May-Grünwald-Giemsa/Pappenheim stain; bone marrow aspirate smear
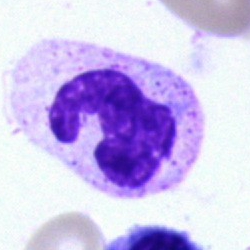

Specimen: bone marrow aspirate smear.
Morphological class: neutrophil (segmented).
Lineage: myeloid.